Peripheral blood film — 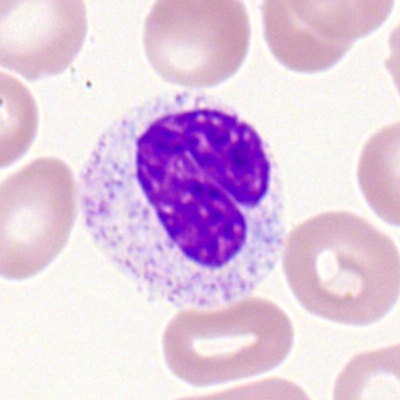 {"cell_type": "stab cell"}